Bone marrow aspirate smear — 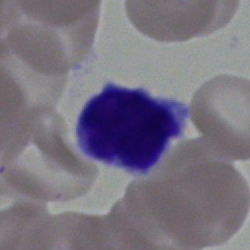
Morphology — lymphocyte.